May-Grünwald-Giemsa stain. Bone marrow smear — 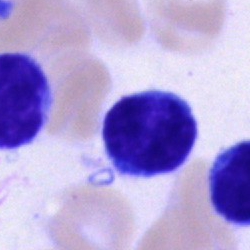
A lymphocyte.